Pappenheim-stained; bone marrow smear.
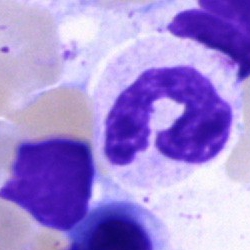 Specimen: bone marrow aspirate smear.
Cell: polymorphonuclear neutrophil.
Lineage: myeloid.